Pappenheim-stained; bone marrow smear:
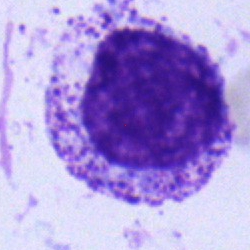 Morphology consistent with a myelocyte.